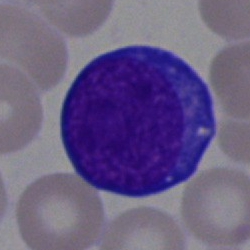
Morphology consistent with a blast.